Bone marrow smear:
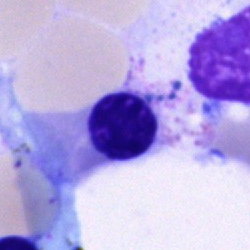Morphology — normoblast.